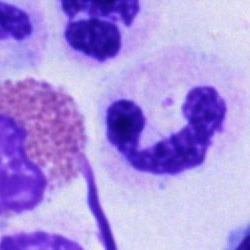
Cell at the center identified as a neutrophil (segmented).